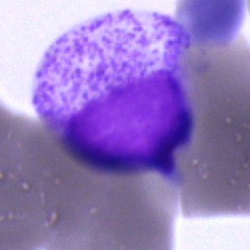Classification — myelocyte.